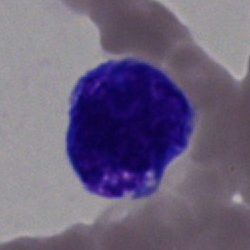
The classification is promyelocyte.